Peripheral blood smear — 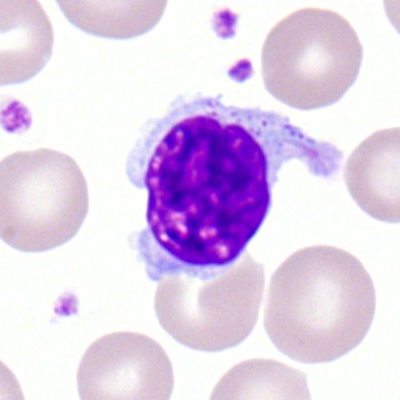Lymphocyte.